Bone marrow smear
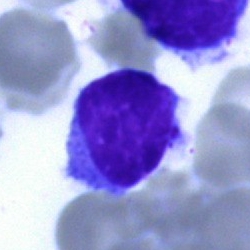Q: What is shown here?
A: It is a lymphocyte.